Bone marrow smear: 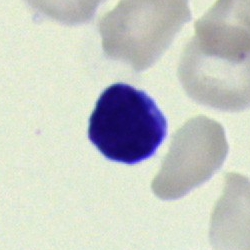

Morphology consistent with a lymphocyte.